Bone marrow smear.
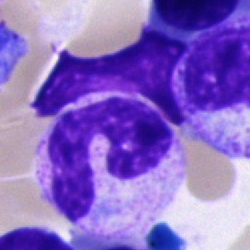Band-form neutrophil.